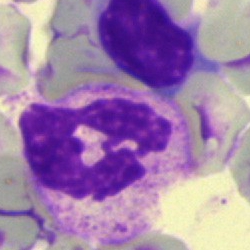 Bone marrow aspirate smear, cell at the center — segmented neutrophil.